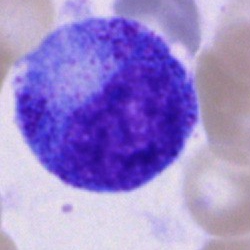 Single-cell crop from a bone marrow smear: progranulocyte.